Pappenheim-stained · cell of interest centered in the field · bone marrow smear.
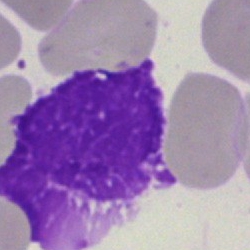 Morphology — artifact.